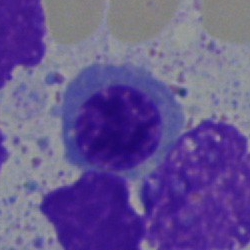Specimen: bone marrow smear.
Classification: normoblast.